May-Grünwald-Giemsa/Pappenheim stain · bone marrow aspirate smear:
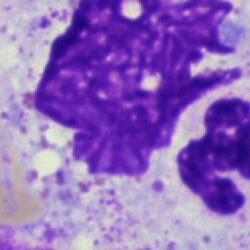

Morphology → artifact.